Bone marrow smear:
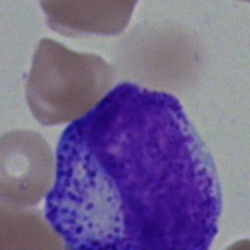
Cell: myelocyte.